Bone marrow aspirate smear. 40× objective, oil immersion
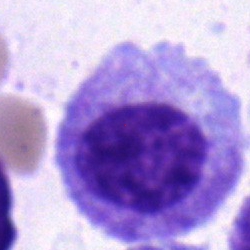Impression → myelocyte.